Peripheral blood film
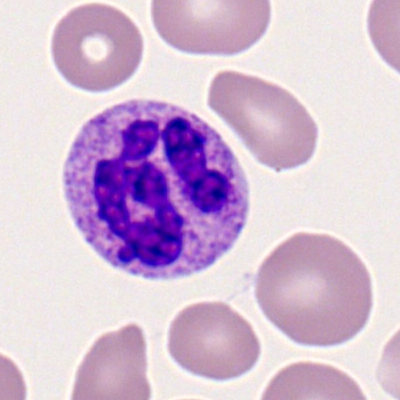Specimen: peripheral blood film.
Cell: polymorphonuclear neutrophil.
Lineage: myeloid.